Image size 400×400; peripheral blood smear — 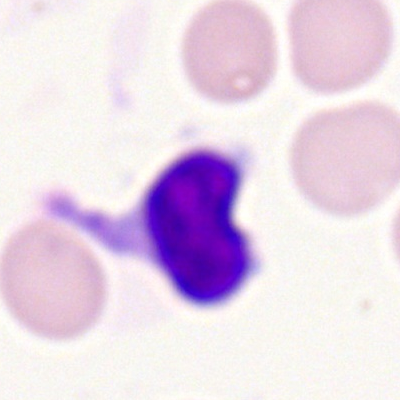The cell shown is a typical lymphocyte.